Bone marrow aspirate smear; May-Grünwald-Giemsa/Pappenheim stain; brightfield, 40× oil-immersion objective:
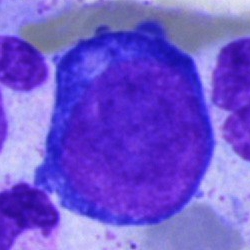 Cell = pronormoblast.